Bone marrow aspirate smear: 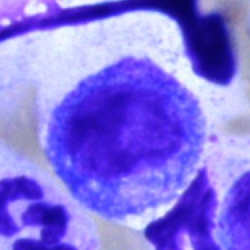 This is a promyelocyte.